Bone marrow aspirate smear · image size 250×250
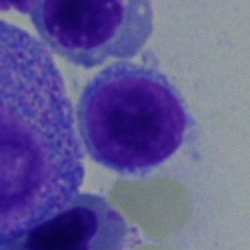

The cell shown is a lymphocyte.